MGG-stained; bone marrow aspirate smear; single-cell crop.
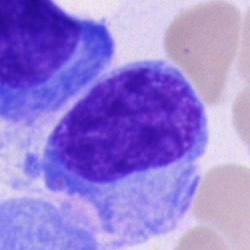

Impression → plasmacyte.